Peripheral blood film — 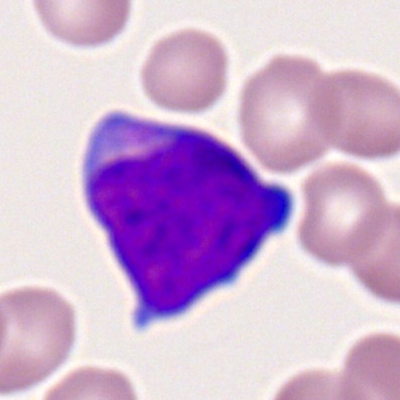
Q: Which cell type is shown here?
A: This is a myeloid blast.